Bone marrow smear:
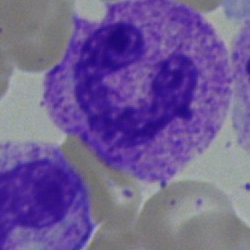Specimen: bone marrow smear.
Classification: band neutrophil.
Lineage: myeloid.